Bone marrow smear: 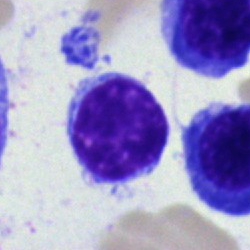Showing a lymphocyte.